Brightfield microscopy, 40× oil immersion; bone marrow aspirate smear
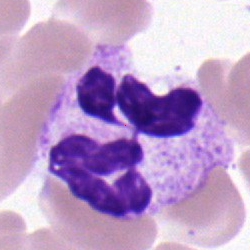

Q: What cell is this?
A: Neutrophil (segmented).